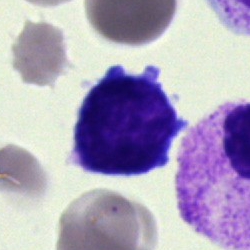 {"cell_type": "lymphocyte", "lineage": "lymphoid"}